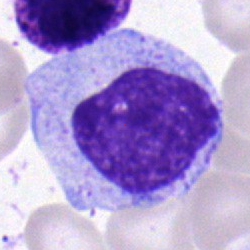 A myelocyte.